Bone marrow aspirate smear. 250×250 px. Cropped around one cell — 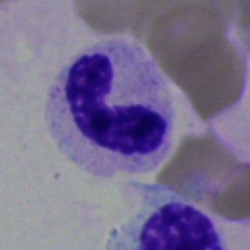
Cell = band-form neutrophil.